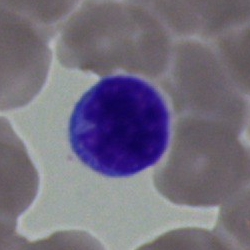 Morphology — lymphocyte.